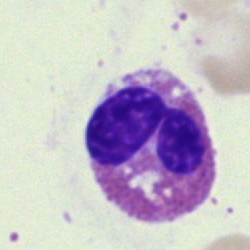
Bone marrow smear showing an eosinophilic granulocyte.